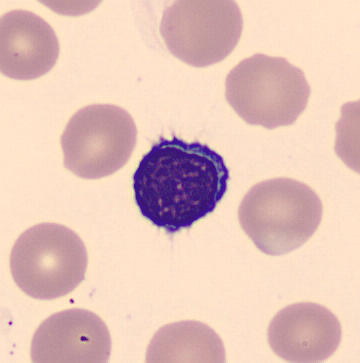Q: What cell is this?
A: It is a lymphocyte.
MGG stain · peripheral blood film.